Bone marrow smear.
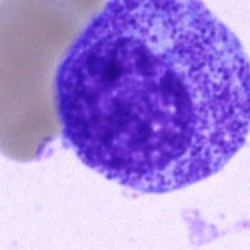Showing a promyelocyte.